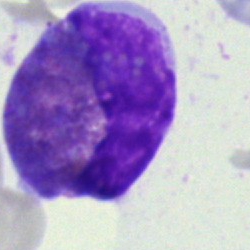

Morphology → eosinophil.